250×250 px. Bone marrow smear — 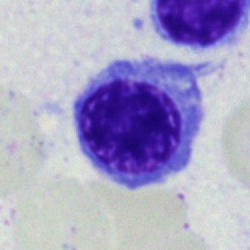
Q: What type of cell is this?
A: It is a normoblast.